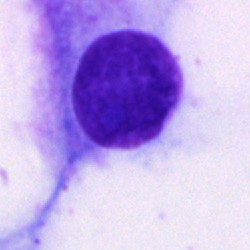 Showing an artefact.